May-Grünwald-Giemsa stain. Bone marrow aspirate smear: 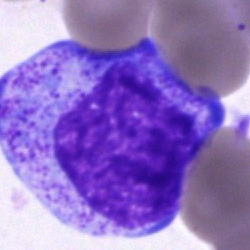
The cell shown is a promyelocyte.